Bone marrow aspirate smear: 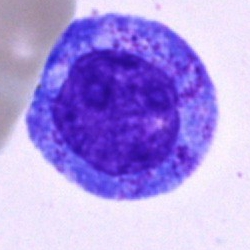

Showing a progranulocyte.